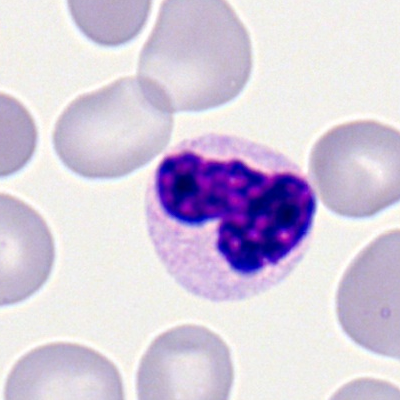
Single-cell crop from a peripheral blood smear: neutrophil (segmented).